Bone marrow aspirate smear — 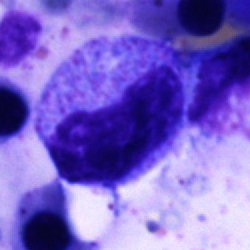

Specimen: bone marrow aspirate smear.
Cell type: promyelocyte.
Lineage: myeloid.